Bone marrow aspirate smear; cell of interest centered in the field
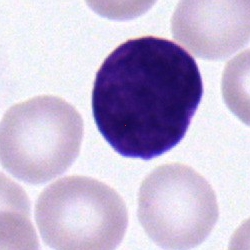

A blast cell.